Bone marrow smear: 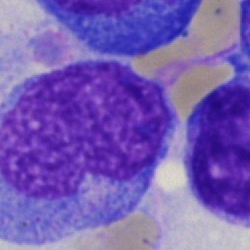 The cell shown is a blast.